Bone marrow smear
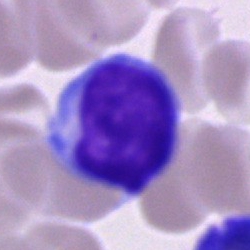 Q: What is shown here?
A: A lymphocyte.